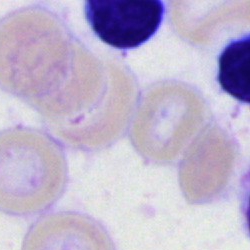 Cell = artefact.